Bone marrow smear:
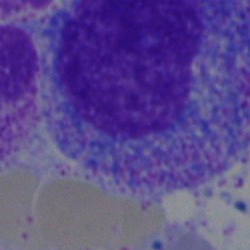 Morphology consistent with a promyelocyte.